Bone marrow smear: 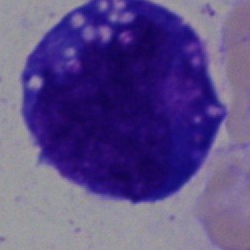

Q: What is shown here?
A: A blast.